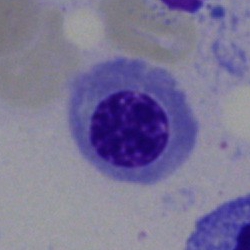

Q: Which cell type is shown here?
A: A normoblast.